Bone marrow aspirate smear; image size 250×250:
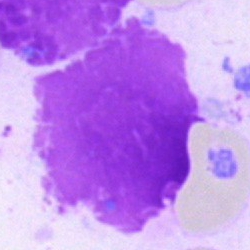 Morphological class = artifact.